Bone marrow aspirate smear
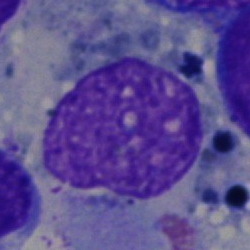Morphology — artifact.